Cell of interest centered in the field · bone marrow aspirate smear
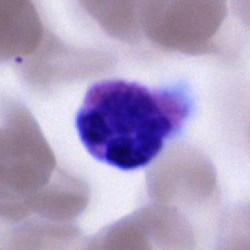
Unidentifiable cell.